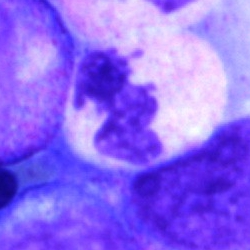

Classification = polymorphonuclear neutrophil.